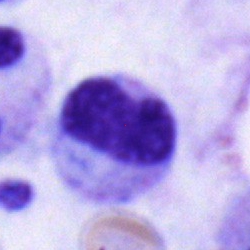

The classification is myelocyte.